Bone marrow aspirate smear
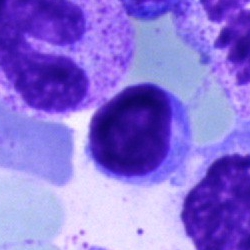
Morphology → lymphocyte.